40× oil immersion. 250 by 250 pixels. Bone marrow aspirate smear: 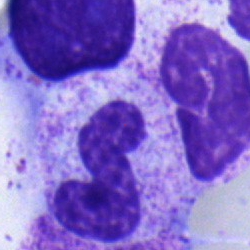Morphology consistent with a band-form neutrophil.